Cropped around one cell · bone marrow smear · brightfield, 40× oil-immersion objective — 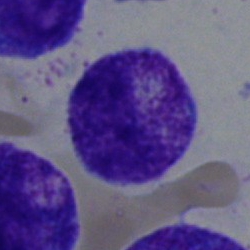

The morphological class is metamyelocyte.